Bone marrow smear. Cropped around one cell:
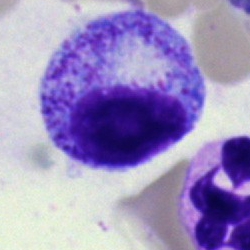 Q: What cell is this?
A: A myelocyte.